Bone marrow aspirate smear — 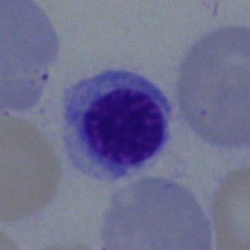 An erythroblast.